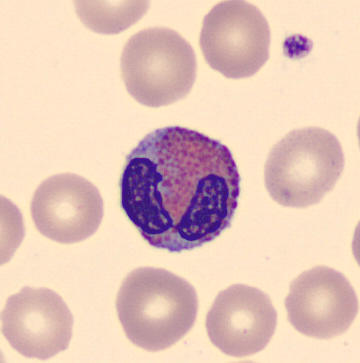
Acquisition: MGG-stained. Peripheral blood film. This is an eosinophil.